250 by 250 pixels · MGG-stained · bone marrow aspirate smear — 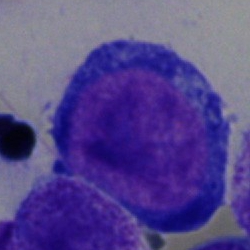

Impression → pronormoblast.